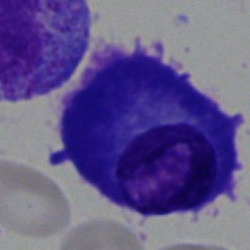Cell: plasmacyte.